Bone marrow aspirate smear:
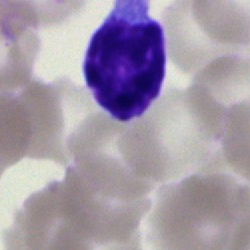
Q: Identify the cell.
A: This is a lymphocyte.